40× oil immersion. Bone marrow smear — 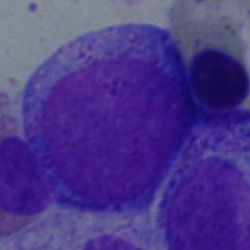
Classification: progranulocyte.